Bone marrow smear:
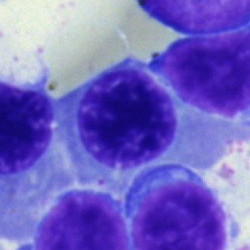Morphology consistent with a nucleated red blood cell.